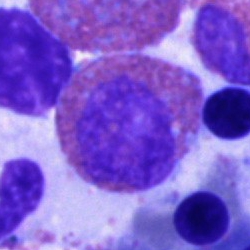

An eosinophil.